Bone marrow smear. 40× oil immersion:
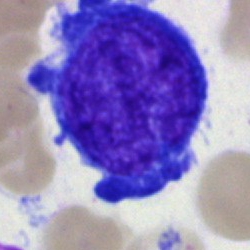

A lymphocyte (immature).